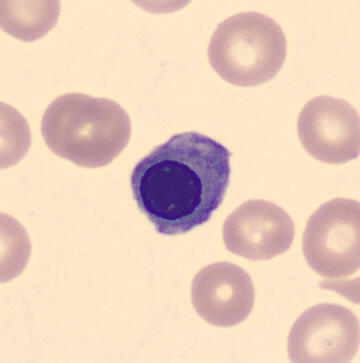
Specimen: peripheral blood smear.
Classification: nucleated red blood cell. Image size 360×363 · May-Grünwald-Giemsa-stained.